Bone marrow aspirate smear
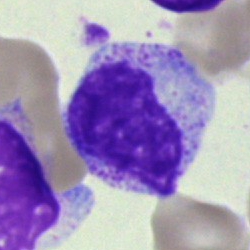

Cell type: myelocyte.